Bone marrow aspirate smear; field centered on one cell; May-Grünwald-Giemsa stain — 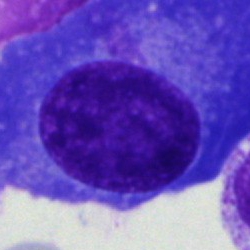 {"cell_type": "plasma cell", "lineage": "lymphoid"}